Bone marrow aspirate smear; May-Grünwald-Giemsa/Pappenheim stain; brightfield microscopy, 40× oil immersion:
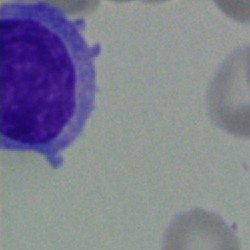

Specimen: bone marrow smear.
Morphological class: plasma cell.